Bone marrow aspirate smear. 40× objective, oil immersion:
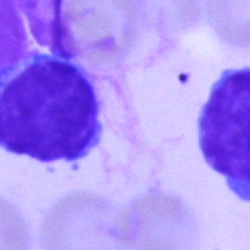
Classification = lymphocyte.